Bone marrow aspirate smear — 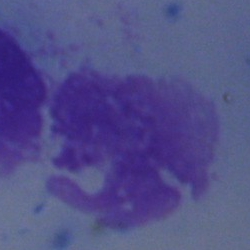 Specimen: bone marrow smear.
Cell: artefact.